Bone marrow aspirate smear.
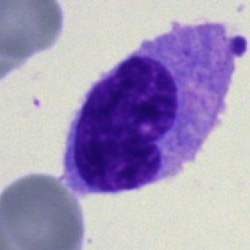

Cell at the center identified as a monocyte.